Bone marrow smear: 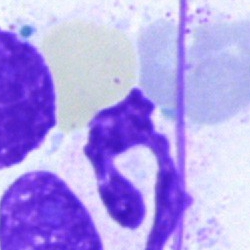
Artifact.